Bone marrow smear.
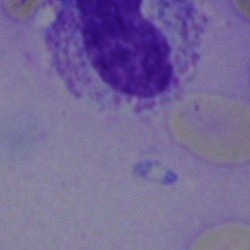
The classification is artifact.